Bone marrow aspirate smear
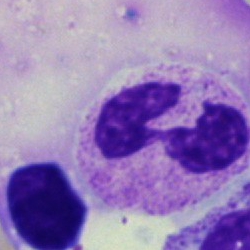 Morphology — segmented neutrophil.